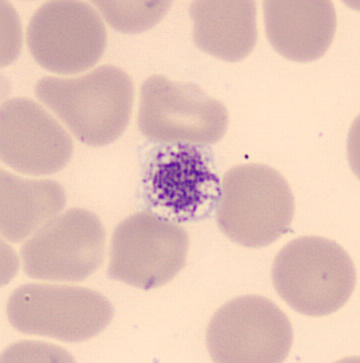
The morphological class is platelet (thrombocyte).